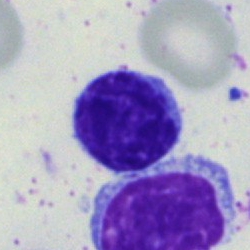
Cell type: lymphocyte.